Image size 250×250 · bone marrow aspirate smear — 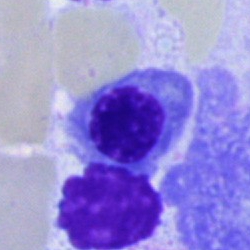Cell = normoblast.